Bone marrow aspirate smear.
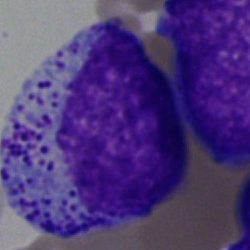
Specimen: bone marrow smear.
Cell type: progranulocyte.
Lineage: myeloid.